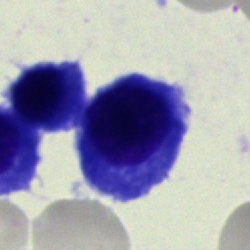 A nucleated red cell.